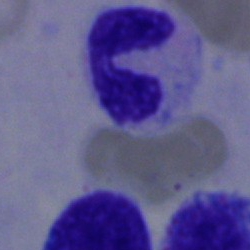
Specimen: bone marrow smear.
Classification: polymorphonuclear neutrophil.
Lineage: myeloid.